Bone marrow smear · Pappenheim-stained · 250 by 250 pixels:
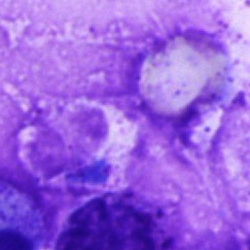

Specimen: bone marrow smear.
Morphological class: artefact.